Image size 250×250 · bone marrow aspirate smear · brightfield, 40× oil-immersion objective:
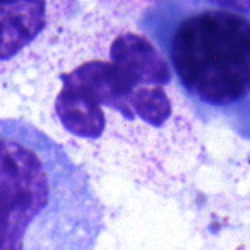The cell shown is a neutrophil (segmented).